Bone marrow smear
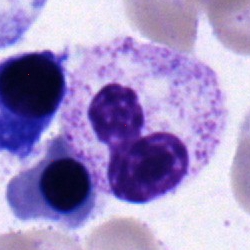 Specimen: bone marrow smear.
Cell type: segmented neutrophil.
Lineage: myeloid.